Cell of interest centered in the field · 250×250 · bone marrow aspirate smear.
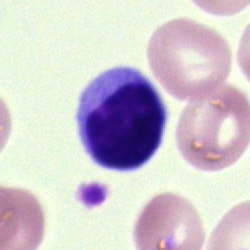Classification: lymphocyte.